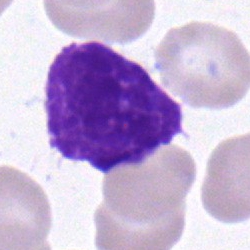

{"cell_type": "lymphocyte", "lineage": "lymphoid"}